Bone marrow smear:
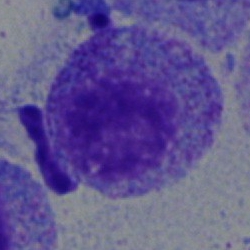Specimen: bone marrow smear.
Morphological class: myelocyte.
Lineage: myeloid.